Bone marrow aspirate smear. May-Grünwald-Giemsa stain.
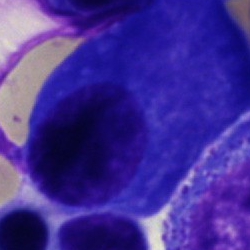
Classification = plasmacyte.